May-Grünwald-Giemsa stain · bone marrow aspirate smear — 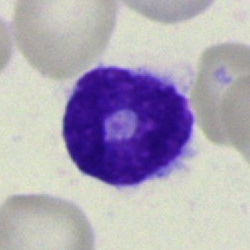
An artifact.